Bone marrow smear; single-cell crop — 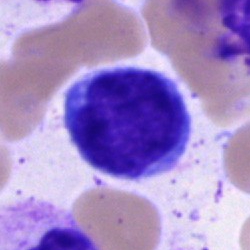
Q: What is the morphological classification of this cell?
A: Lymphocyte.